Bone marrow smear — 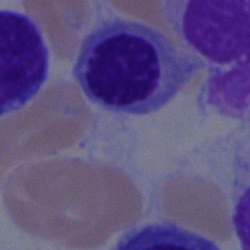 Specimen: bone marrow aspirate smear.
Cell: normoblast.